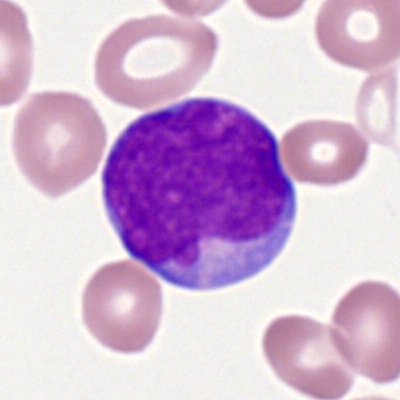

Classification: myeloid blast.